May-Grünwald-Giemsa stain · bone marrow aspirate smear — 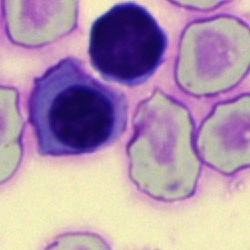
Q: What is shown here?
A: Nucleated red blood cell.